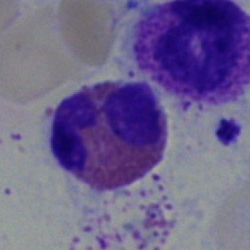
The cell type is eosinophil.